Bone marrow aspirate smear; MGG-stained — 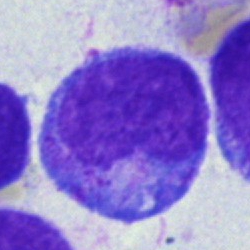

Classification — progranulocyte.